Image size 250×250. 40× oil immersion. Bone marrow smear.
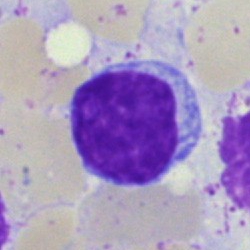 Morphology consistent with a segmented neutrophil.